Bone marrow aspirate smear: 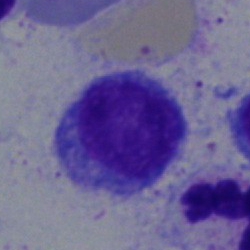

Specimen: bone marrow smear.
Morphological class: lymphocyte.
Lineage: lymphoid.